Bone marrow aspirate smear — 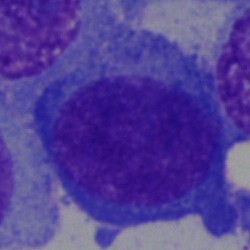 Cell type = plasmacyte.